Bone marrow aspirate smear.
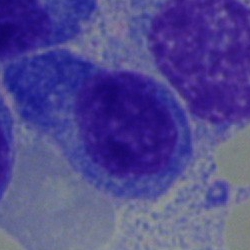 Impression → plasma cell.